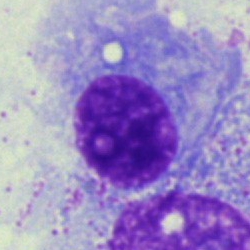 Bone marrow aspirate smear, cell at the center — plasma cell.